250×250 · bone marrow smear: 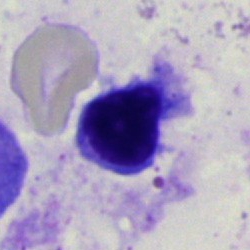Specimen: bone marrow smear.
Cell type: artefact.